Bone marrow aspirate smear: 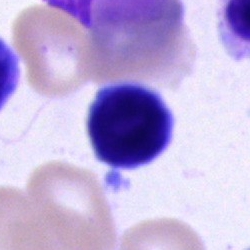The morphological class is lymphocyte.